Pappenheim-stained · bone marrow smear:
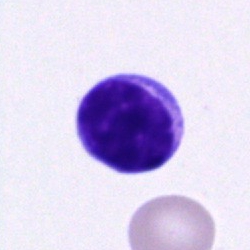Specimen: bone marrow aspirate smear.
Classification: lymphocyte.
Lineage: lymphoid.